Bone marrow aspirate smear · single-cell crop
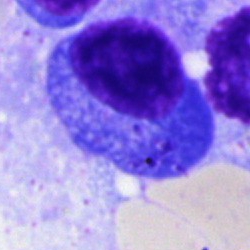{"cell_type": "plasma cell", "lineage": "lymphoid"}